May-Grünwald-Giemsa stain · brightfield, 40× oil-immersion objective · bone marrow smear
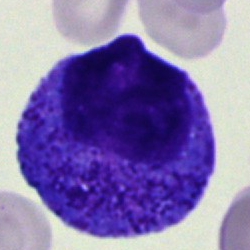Specimen: bone marrow smear.
Cell: promyelocyte.
Lineage: myeloid.